Cell of interest centered in the field; bone marrow aspirate smear; 250 by 250 pixels.
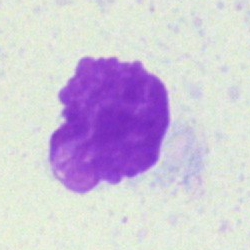 Q: What is shown here?
A: It is an artifact.